Bone marrow smear:
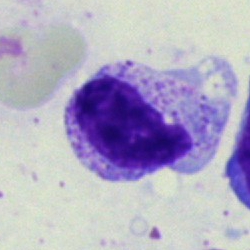
Classification — metamyelocyte.